Bone marrow aspirate smear · 250 by 250 pixels
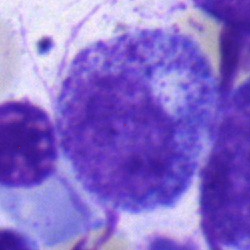
Specimen: bone marrow smear.
Classification: myelocyte.
Lineage: myeloid.